Bone marrow smear — 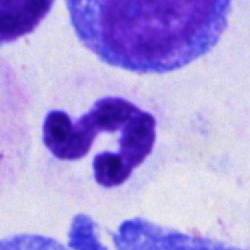 Q: What is the morphological classification of this cell?
A: This is a polymorphonuclear neutrophil.